Bone marrow smear · MGG-stained — 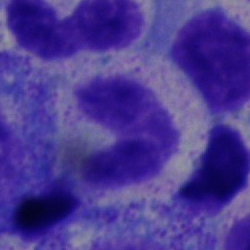Impression → band-form neutrophil.